Bone marrow aspirate smear · 250×250 px — 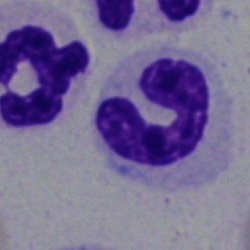

Showing a neutrophil (segmented).